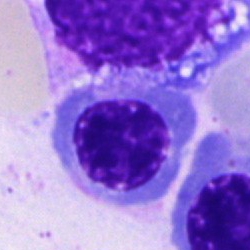Impression — erythroblast.